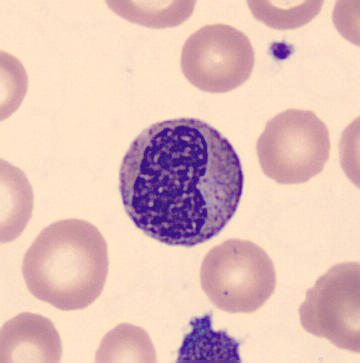A metamyelocyte on a peripheral blood smear.